Bone marrow aspirate smear; 250 by 250 pixels: 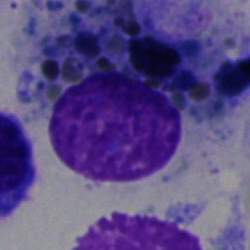The cell shown is an artefact.